Single-cell crop; bone marrow smear; 40× oil immersion
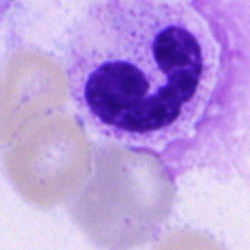The classification is polymorphonuclear neutrophil.